Bone marrow aspirate smear — 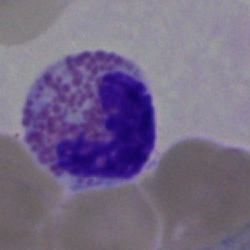{"cell_type": "eosinophilic granulocyte"}